Single-cell crop; bone marrow smear
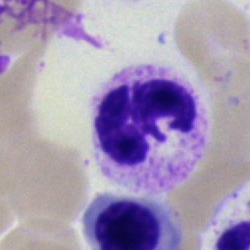 The classification is neutrophil (segmented).